Bone marrow smear — 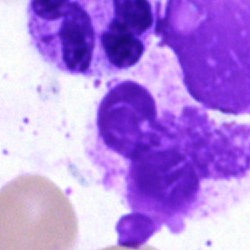
Q: What is shown here?
A: This is an artifact.